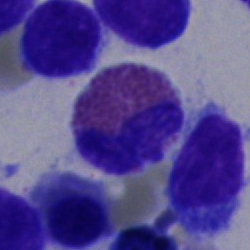

Bone marrow smear showing an eosinophil.